Bone marrow smear
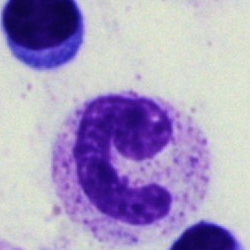
The cell type is band-form neutrophil.